Bone marrow aspirate smear; 250 by 250 pixels.
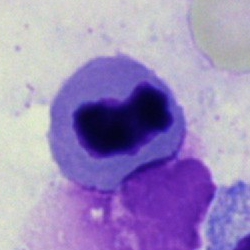Artifact.